Brightfield, 40× oil-immersion objective · bone marrow smear
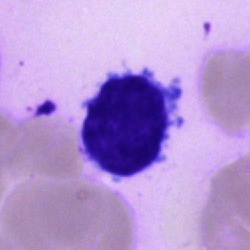 The cell shown is a lymphocyte.